40× oil immersion · bone marrow aspirate smear: 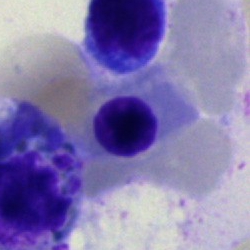
Cell type: erythroblast.